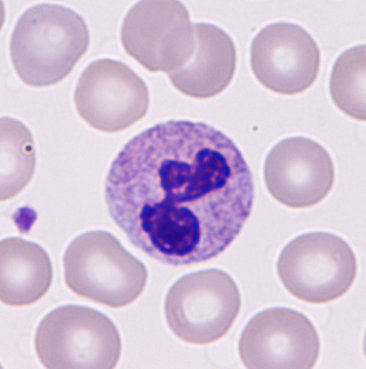Morphological class = neutrophilic granulocyte.